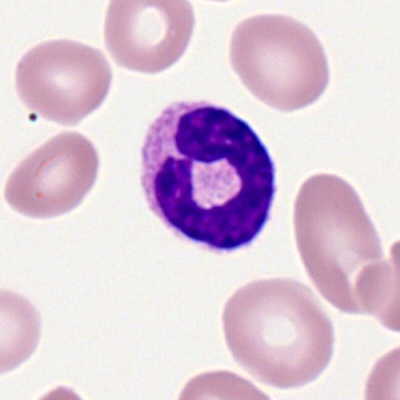{"cell_type": "band-form neutrophil"}